Bone marrow aspirate smear · 250×250: 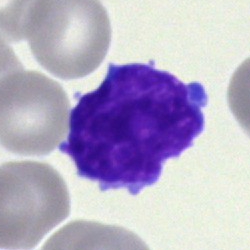Classification = lymphocyte.